Bone marrow aspirate smear · 250 by 250 pixels.
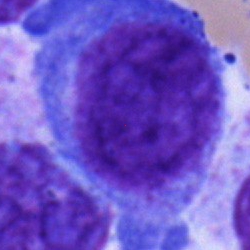

{"cell_type": "blast"}